Bone marrow aspirate smear; 250×250; cell of interest centered in the field — 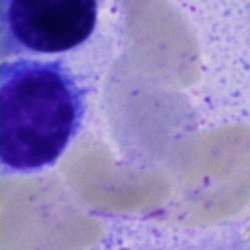This is a lymphocyte.